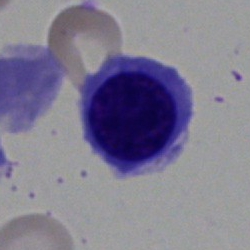

Showing an erythroblast.